Cell of interest centered in the field · bone marrow smear · brightfield, 40× oil-immersion objective.
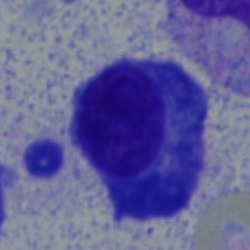Q: Which cell type is shown here?
A: Plasmacyte.